Cell of interest centered in the field. Peripheral blood smear:
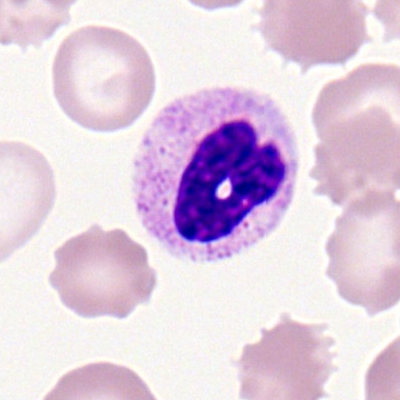

Polymorphonuclear neutrophil.